Peripheral blood film
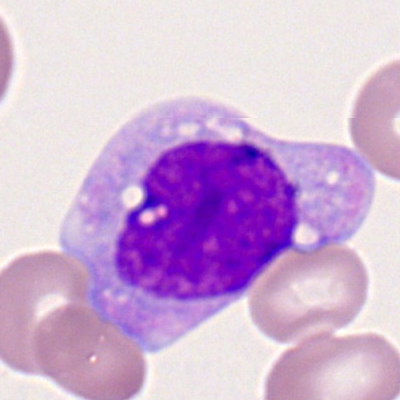

The cell type is monocyte.